Single-cell crop. 250 by 250 pixels. Bone marrow smear: 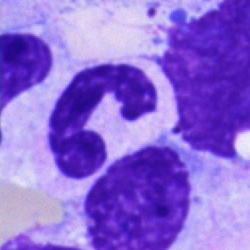
Cell = band-form neutrophil.